May-Grünwald-Giemsa stain; bone marrow aspirate smear
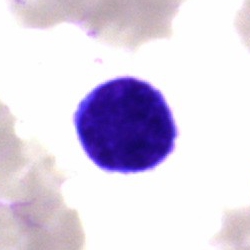 {"cell_type": "lymphocyte", "lineage": "lymphoid"}